Field centered on one cell · bone marrow aspirate smear:
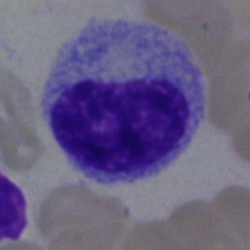 A metamyelocyte.